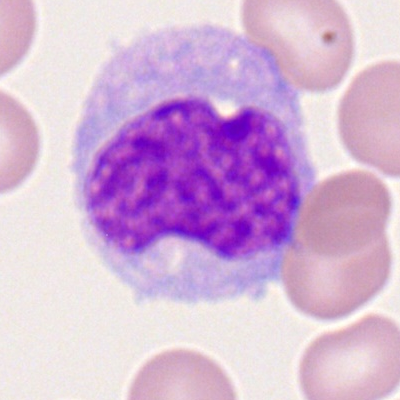

Classification — monocyte.